Bone marrow aspirate smear. Pappenheim-stained: 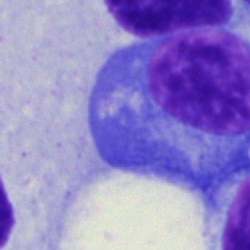Impression → plasma cell.